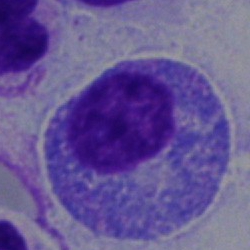Q: What is the morphological classification of this cell?
A: It is a progranulocyte.